Bone marrow aspirate smear: 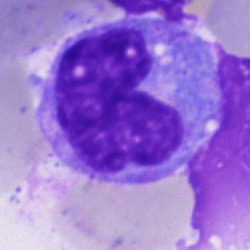Q: What is the morphological classification of this cell?
A: Monocyte.